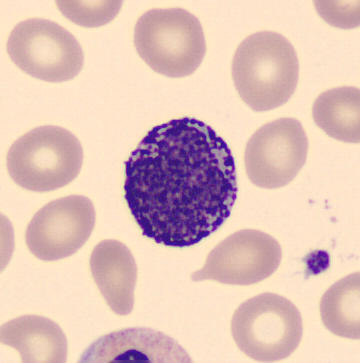
Impression — basophil.